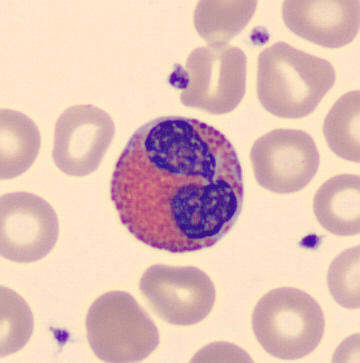

An eosinophil.
Peripheral blood film · MGG-stained.